Bone marrow aspirate smear:
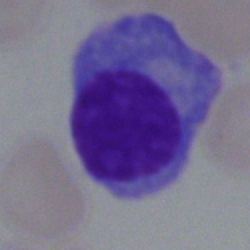Cell type — plasmacyte.